Bone marrow smear · 250×250 px — 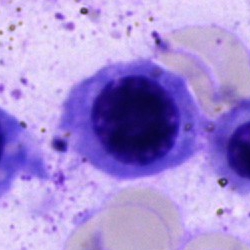

Classification = normoblast.